Peripheral blood film — 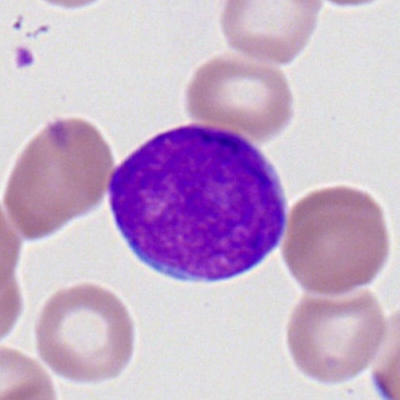

{"cell_type": "myeloid blast"}